May-Grünwald-Giemsa/Pappenheim stain; cell of interest centered in the field; bone marrow aspirate smear:
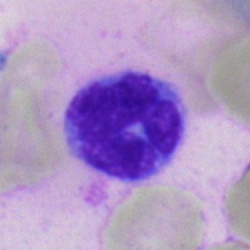This is a monocyte.